Bone marrow aspirate smear:
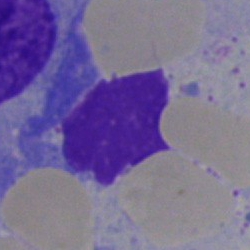
Morphology consistent with an artefact.